Cell of interest centered in the field · MGG-stained · bone marrow aspirate smear — 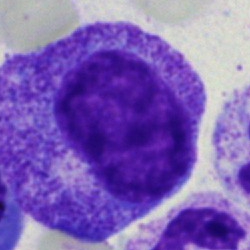
Cell: progranulocyte.